Bone marrow aspirate smear.
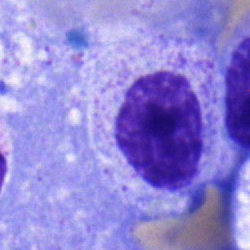

The cell shown is a myelocyte.